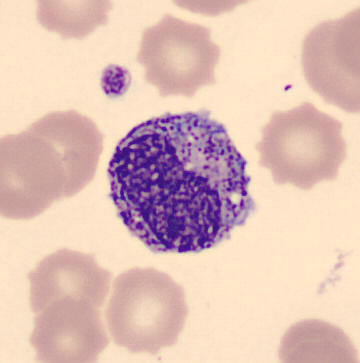Cell: metamyelocyte.
Acquisition: Cropped around one cell. 360 by 363 pixels. Peripheral blood smear.